250 by 250 pixels · May-Grünwald-Giemsa/Pappenheim stain · bone marrow smear.
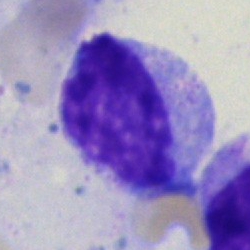
Classification = myelocyte.